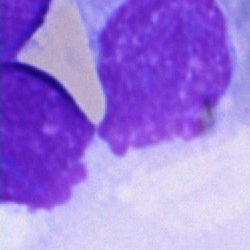 Q: What is shown here?
A: It is an artifact.